Bone marrow aspirate smear:
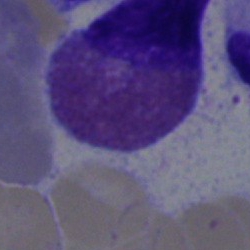

Q: What type of cell is this?
A: It is an eosinophilic granulocyte.